Bone marrow smear — 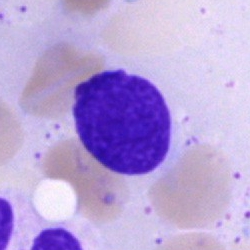

This is an artefact.